40× objective, oil immersion · bone marrow smear:
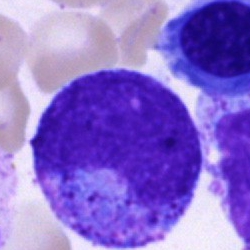
Showing a promyelocyte.